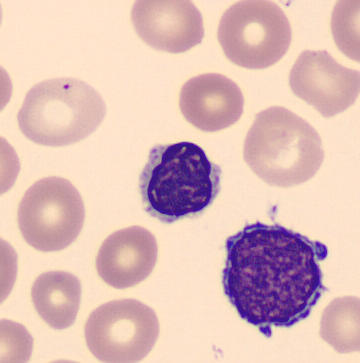
Specimen: peripheral blood smear.
Classification: nucleated red blood cell.
Lineage: erythroid.